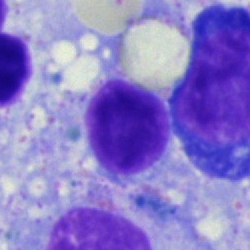
Impression — lymphocyte.